Bone marrow aspirate smear.
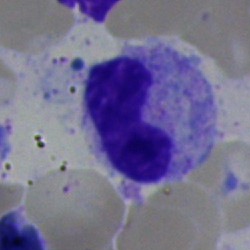

Classification = metamyelocyte.